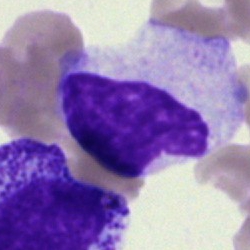
Cell — artifact.